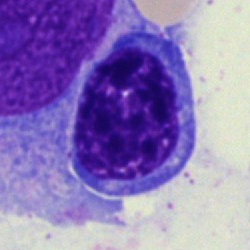

Q: What is shown here?
A: This is a normoblast.